100× oil immersion, 14.14 px/µm. Peripheral blood smear — 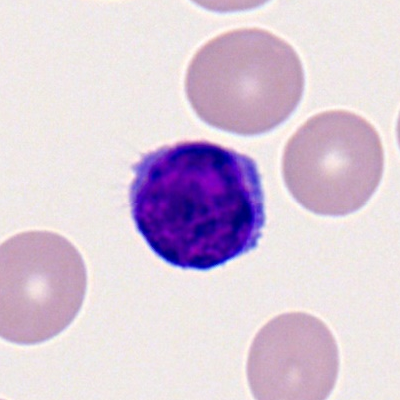

Classification — lymphocyte.